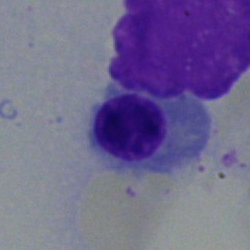
A normoblast.